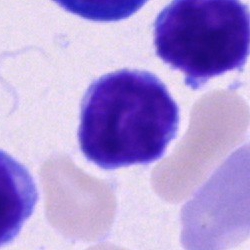The classification is lymphocyte.